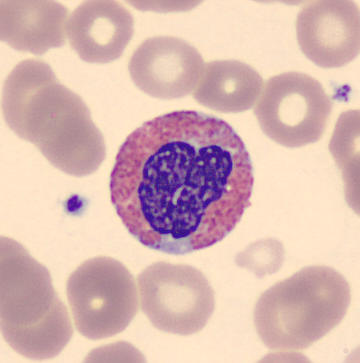

Classification: eosinophil.
360 by 363 pixels; peripheral blood smear.